Bone marrow aspirate smear — 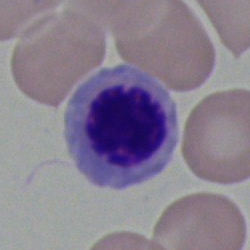

Specimen: bone marrow smear.
Classification: nucleated red cell.